Bone marrow smear:
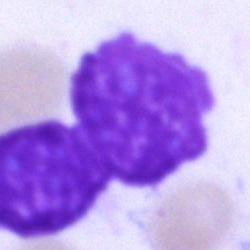 Impression — artefact.